Bone marrow smear:
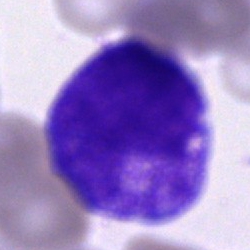Promyelocyte.